Bone marrow smear: 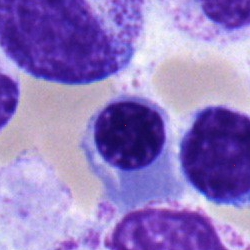
This is a normoblast.